Bone marrow aspirate smear:
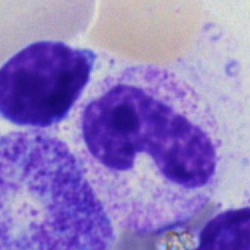Morphology consistent with a band-form neutrophil.